Bone marrow aspirate smear
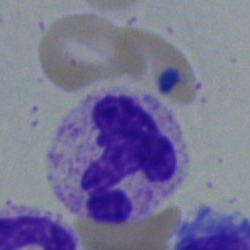 Specimen: bone marrow smear.
Cell type: neutrophil (segmented).
Lineage: myeloid.